250×250 px; bone marrow aspirate smear — 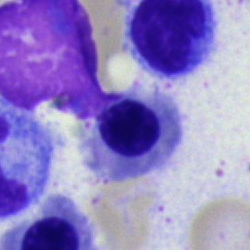
Classification — nucleated red cell.